Bone marrow smear · 250×250:
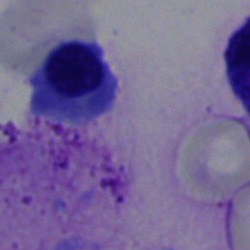 Cell at the center identified as a normoblast.